Bone marrow smear.
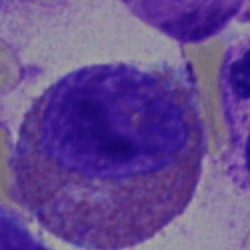
Cell — eosinophilic granulocyte.